Bone marrow aspirate smear.
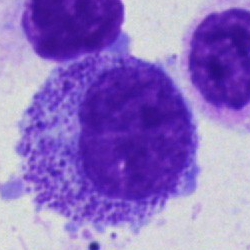

Morphology → progranulocyte.